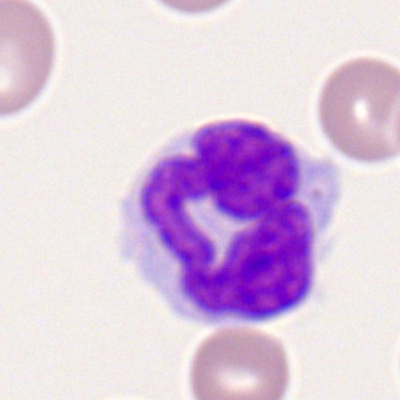

Peripheral blood film, cell at the center — monocyte.